MGG-stained · bone marrow aspirate smear.
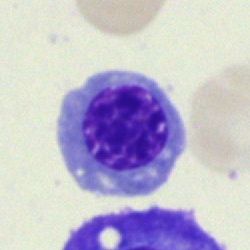 The cell is nucleated red blood cell.